Bone marrow smear — 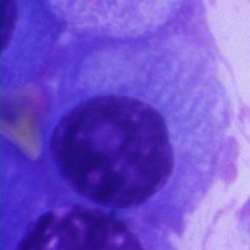Cell — plasma cell.